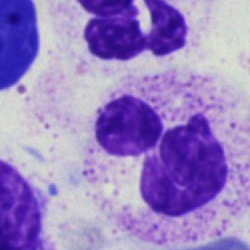Q: What is shown here?
A: This is a polymorphonuclear neutrophil.